Bone marrow aspirate smear:
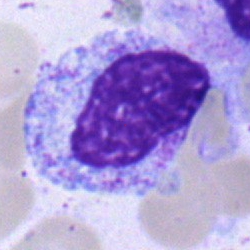Q: Identify the cell.
A: A myelocyte.